Bone marrow smear.
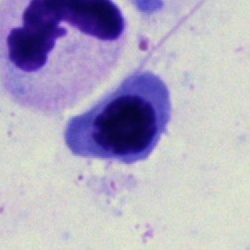
Showing an erythroblast.